Bone marrow aspirate smear: 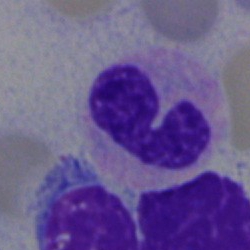

Cell at the center identified as a neutrophil (segmented).